Bone marrow aspirate smear.
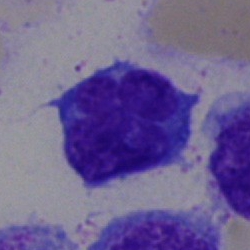 Specimen: bone marrow aspirate smear.
Cell type: blast.